Bone marrow aspirate smear
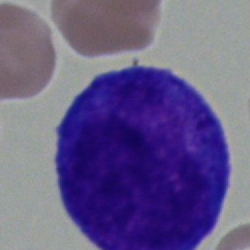Classification — progranulocyte.